Bone marrow smear:
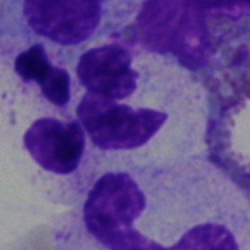Q: Identify the cell.
A: Polymorphonuclear neutrophil.